Bone marrow aspirate smear — 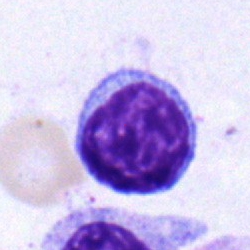Impression → lymphocyte.